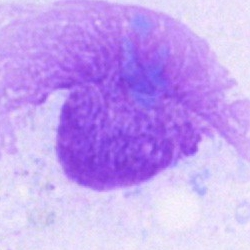

Q: What is shown here?
A: This is an artefact.